Field centered on one cell. Bone marrow aspirate smear: 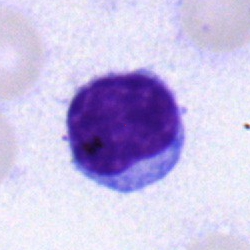
Q: Identify the cell.
A: It is a lymphocyte.